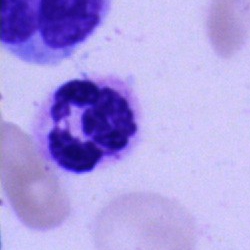 {"cell_type": "polymorphonuclear neutrophil"}